Bone marrow smear — 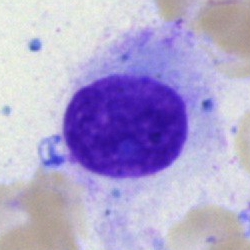

Artifact.